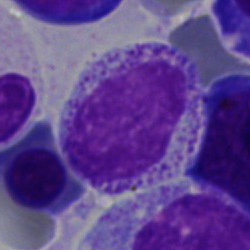A myelocyte on a bone marrow smear.